250×250 px; bone marrow aspirate smear; cell of interest centered in the field.
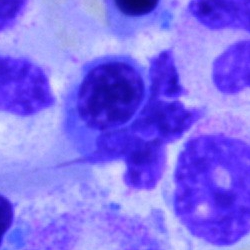 Classification — nucleated red blood cell.